Bone marrow aspirate smear · 40× oil immersion: 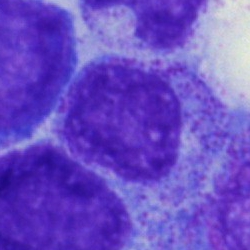The classification is myelocyte.